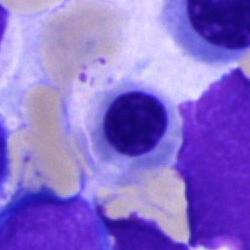

Specimen: bone marrow aspirate smear.
Cell: normoblast.
Lineage: erythroid.